Bone marrow aspirate smear — 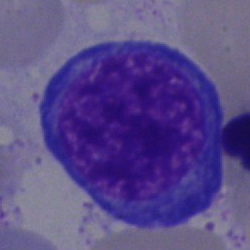
Showing a normoblast.